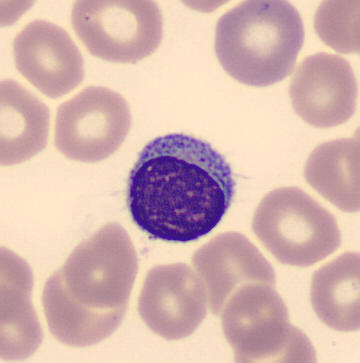 Cell type: lymphocyte.

Preparation: Peripheral blood smear; May-Grünwald-Giemsa-stained.